Bone marrow aspirate smear · Pappenheim-stained:
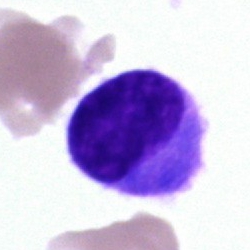
Specimen: bone marrow aspirate smear.
Cell type: hairy cell.